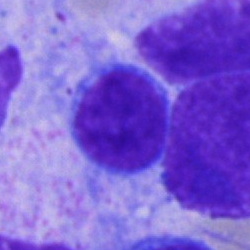Cell type: lymphocyte.